Bone marrow aspirate smear; cropped around one cell.
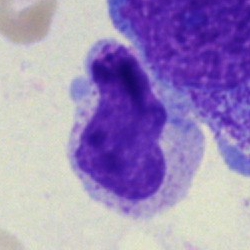Metamyelocyte.